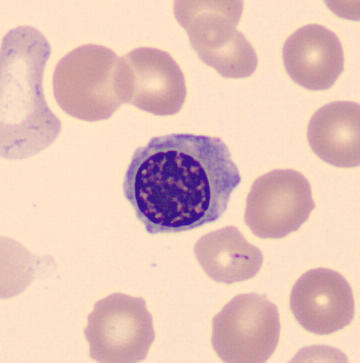Cropped around one cell; imaged on a CellaVision DM96 analyser; peripheral blood film.

Impression — nucleated red blood cell.